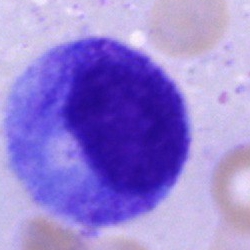
Impression — progranulocyte.